Bone marrow aspirate smear:
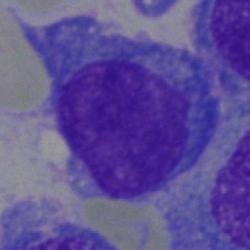
The classification is plasmacyte.